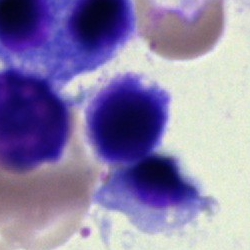

Single-cell crop from a bone marrow smear: artifact.